Bone marrow aspirate smear
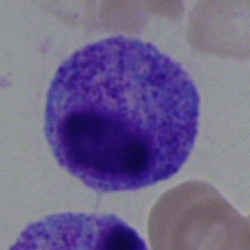Cell at the center identified as a myelocyte.